Bone marrow aspirate smear — 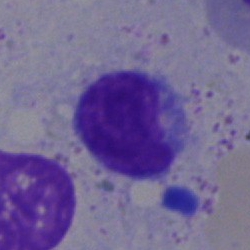
Morphology consistent with a lymphocyte.